Bone marrow aspirate smear: 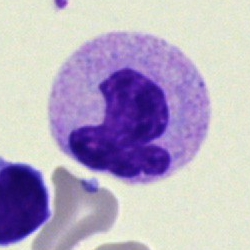 Q: What is shown here?
A: It is a neutrophil (band).